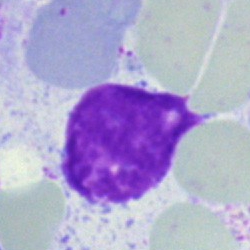Specimen: bone marrow smear.
Cell: artefact.